Bone marrow smear; field centered on one cell
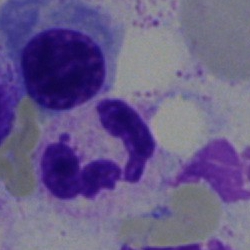

Morphology — neutrophil (segmented).